Peripheral blood smear — 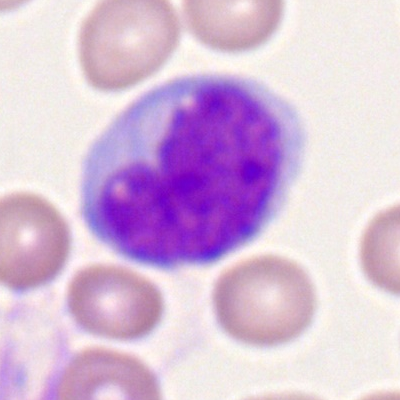

Q: What is shown here?
A: It is a monocyte.